Bone marrow aspirate smear. Image size 250×250. 40× oil immersion
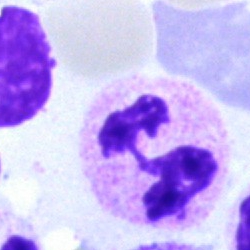

Impression → polymorphonuclear neutrophil.